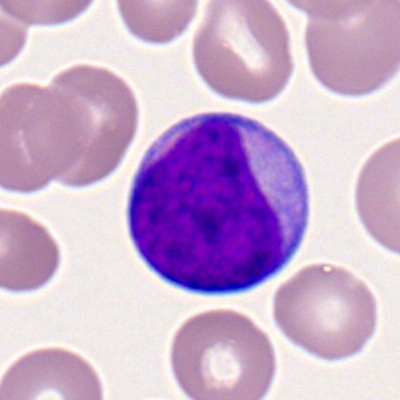 Peripheral blood film, cell at the center — myeloid blast.